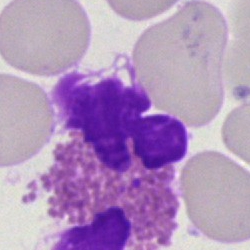

Specimen: bone marrow smear.
Morphological class: eosinophil.
Lineage: myeloid.